Bone marrow aspirate smear:
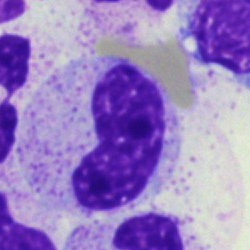

The cell type is stab cell.